400×400 · peripheral blood smear
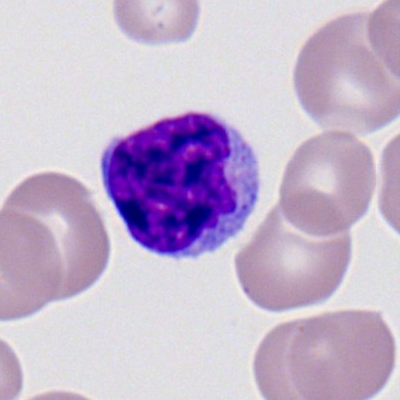
Q: Identify the cell.
A: This is a typical lymphocyte.